Bone marrow aspirate smear
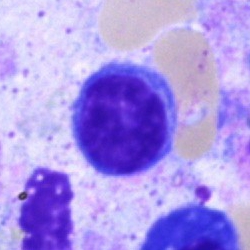Lymphocyte.